Bone marrow aspirate smear.
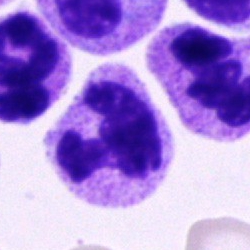Impression — polymorphonuclear neutrophil.